Brightfield, 40× oil-immersion objective; bone marrow aspirate smear; 250×250:
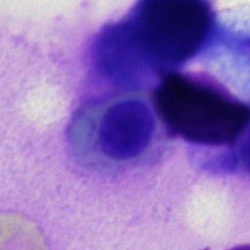
Specimen: bone marrow aspirate smear.
Cell: erythroblast.
Lineage: erythroid.